Bone marrow smear · single-cell crop · 250 by 250 pixels.
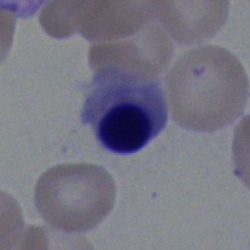 Q: What type of cell is this?
A: This is a nucleated red cell.